Brightfield, 40× oil-immersion objective · bone marrow smear: 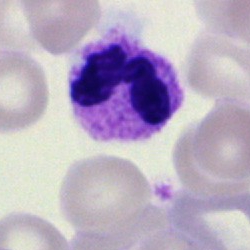
Specimen: bone marrow aspirate smear.
Classification: segmented neutrophil.
Lineage: myeloid.